May-Grünwald-Giemsa/Pappenheim stain; bone marrow smear; single-cell crop.
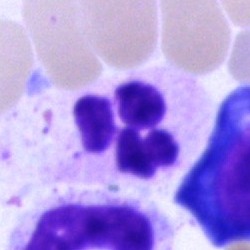
Q: Identify the cell.
A: It is a polymorphonuclear neutrophil.